Bone marrow aspirate smear · 40× objective, oil immersion — 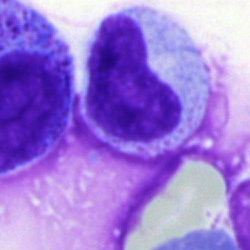

Classification: metamyelocyte.